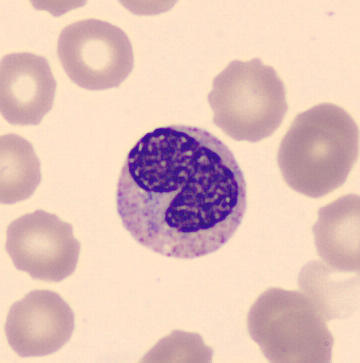 Metamyelocyte.

Cell of interest centered in the field; 360×363; peripheral blood smear.